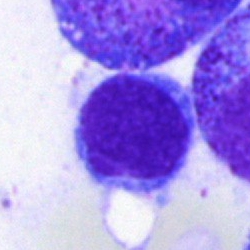 Cell type: lymphocyte.